Bone marrow aspirate smear: 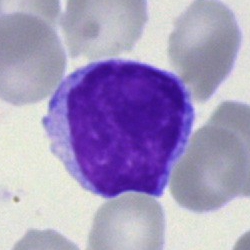 Morphology — lymphocyte.